Cropped around one cell · bone marrow aspirate smear — 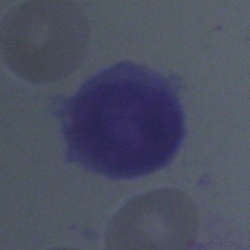 Unidentifiable cell.